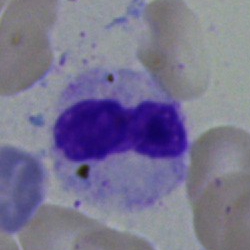Q: What cell is this?
A: It is a stab cell.